Bone marrow smear · brightfield, 40× oil-immersion objective · 250×250 px.
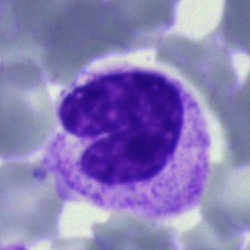

Cell — band neutrophil.